Bone marrow smear — 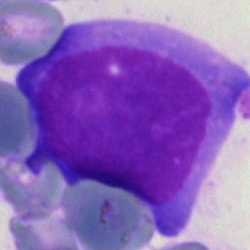 Classification: blast.